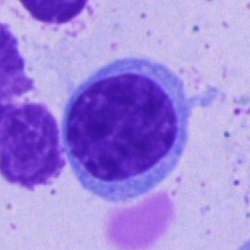

Q: What type of cell is this?
A: This is a lymphocyte.